Bone marrow smear
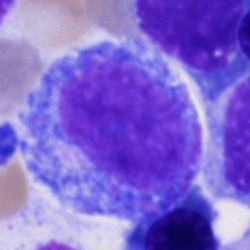
Q: What type of cell is this?
A: Progranulocyte.